Bone marrow smear; 250×250 px: 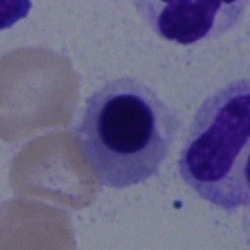
Specimen: bone marrow aspirate smear.
Cell: normoblast.